Bone marrow aspirate smear
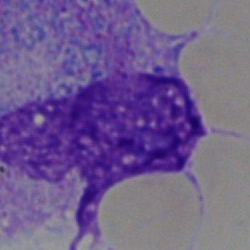 The cell shown is an artefact.